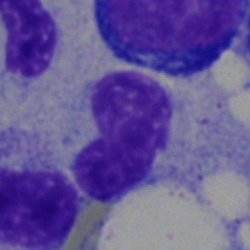 Q: What is shown here?
A: This is an artifact.